Cropped around one cell. 250×250. Bone marrow smear — 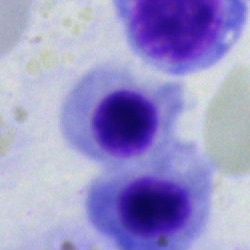 Specimen: bone marrow aspirate smear.
Morphological class: erythroblast.
Lineage: erythroid.